Cell of interest centered in the field · 250×250 · bone marrow smear.
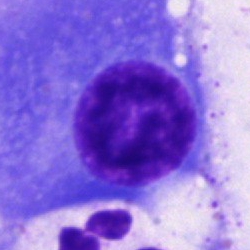 Morphology consistent with a plasmacyte.